CellaVision DM96 digital cell image · peripheral blood smear — 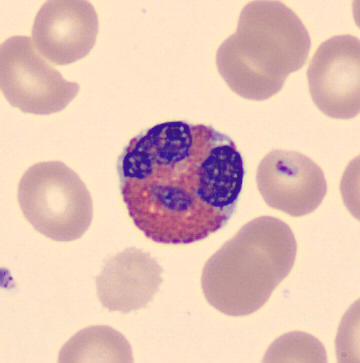 Specimen: peripheral blood smear.
Cell: eosinophilic granulocyte.
Lineage: myeloid.